250×250 px · bone marrow aspirate smear — 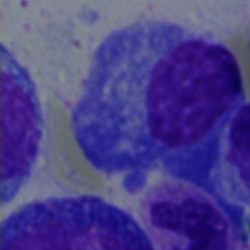
Morphology → plasmacyte.